May-Grünwald-Giemsa stain. Bone marrow aspirate smear: 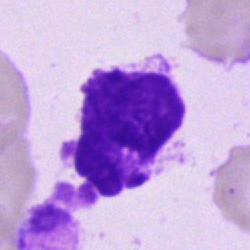Cell type: artifact.